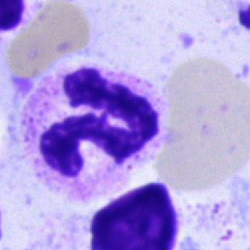
A neutrophil (segmented).